Bone marrow smear: 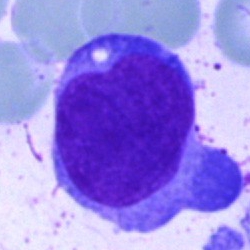 A blast.